Bone marrow aspirate smear.
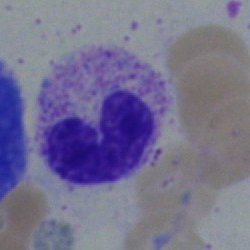Showing a stab cell.